250×250. Bone marrow smear: 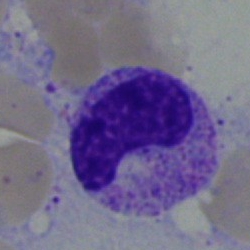 Specimen: bone marrow smear.
Classification: metamyelocyte.